Bone marrow smear; cell of interest centered in the field:
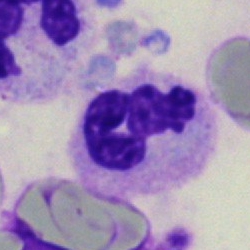Specimen: bone marrow smear.
Cell: polymorphonuclear neutrophil.
Lineage: myeloid.